40× objective, oil immersion · bone marrow smear
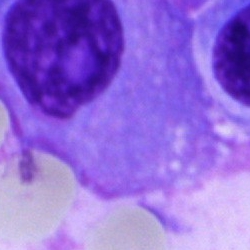

Morphology → plasma cell.